Image size 250×250. Bone marrow smear.
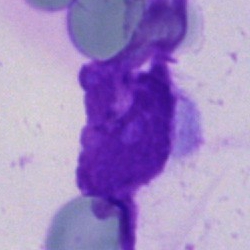

Cell type — artifact.